Bone marrow smear — 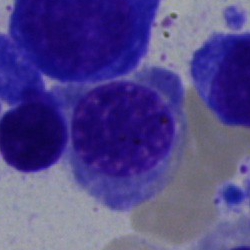Q: Identify the cell.
A: This is a nucleated red blood cell.